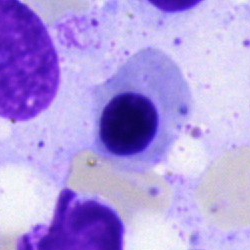

Q: Identify the cell.
A: This is a nucleated red cell.